Bone marrow smear:
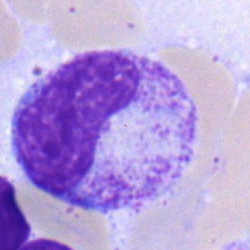
Cell type = metamyelocyte.